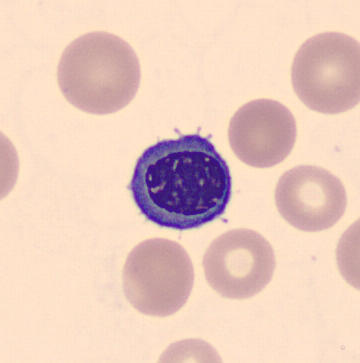

Morphological class — nucleated red blood cell.